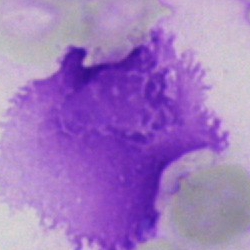
Morphology — artifact.